Bone marrow aspirate smear. Cell of interest centered in the field. 250×250 px — 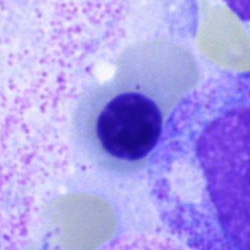Impression — nucleated red blood cell.